Bone marrow smear
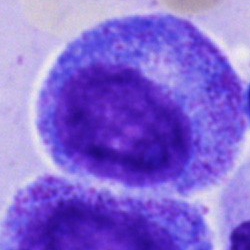

Q: What type of cell is this?
A: It is a progranulocyte.